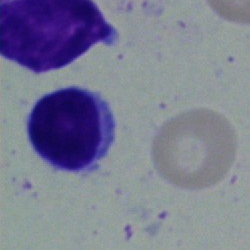Single-cell crop from a bone marrow smear: lymphocyte.